Bone marrow aspirate smear
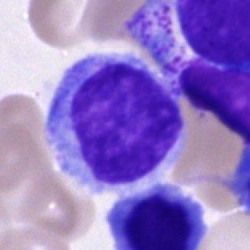

A lymphocyte.